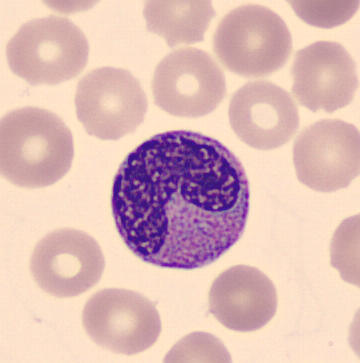
Preparation: Peripheral blood film.
Morphology consistent with a metamyelocyte.